Bone marrow smear:
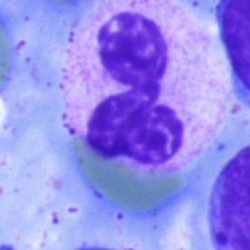Classification: segmented neutrophil.